Bone marrow aspirate smear; 250 by 250 pixels
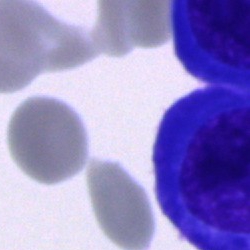Cell at the center identified as a plasmacyte.